Bone marrow aspirate smear
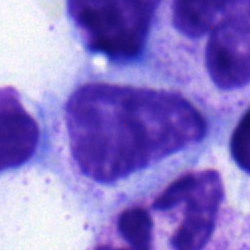

A myelocyte.